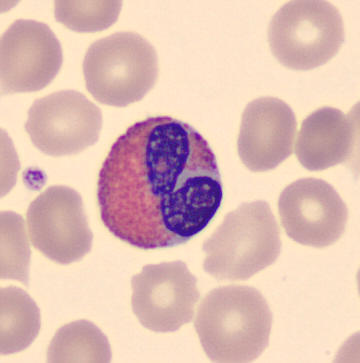

Cell type: eosinophil.